Bone marrow smear: 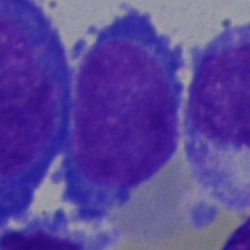Morphology → lymphocyte.